Bone marrow aspirate smear.
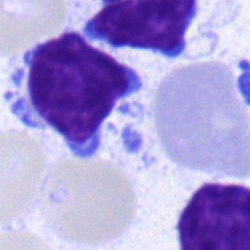

Q: Which cell type is shown here?
A: A lymphocyte.